Bone marrow aspirate smear; cropped around one cell
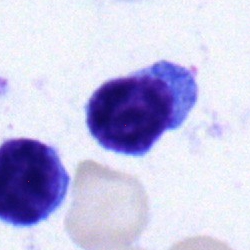 Cell at the center identified as a lymphocyte.